Bone marrow aspirate smear:
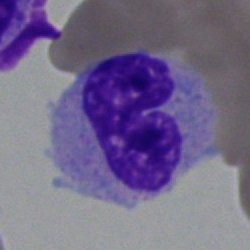 A neutrophil (segmented).